Bone marrow smear. Brightfield, 40× oil-immersion objective.
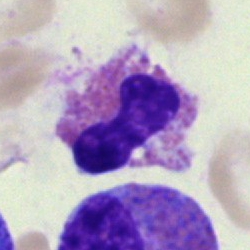Specimen: bone marrow aspirate smear.
Cell: eosinophilic granulocyte.
Lineage: myeloid.